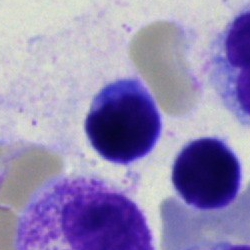The cell shown is a lymphocyte.